Bone marrow smear · field centered on one cell: 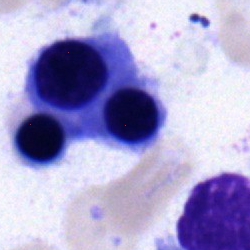
Morphology consistent with a normoblast.